Bone marrow aspirate smear.
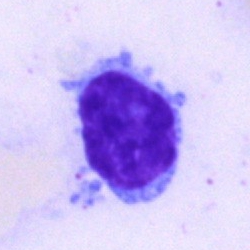

Lymphocyte.